Bone marrow aspirate smear:
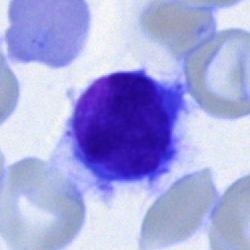Q: What is shown here?
A: This is a lymphocyte.